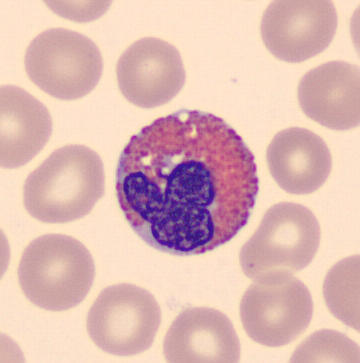

Cell at the center identified as an eosinophilic granulocyte.
Peripheral blood smear.